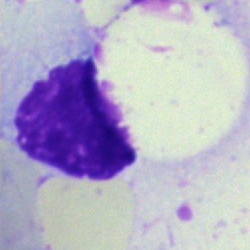 Q: What is shown here?
A: It is an artifact.